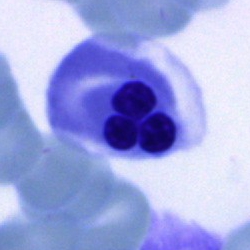

Bone marrow aspirate smear, cell at the center — nucleated red cell.